Bone marrow aspirate smear:
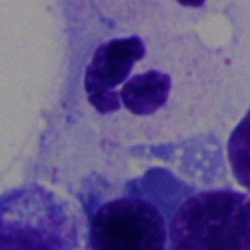
Impression — polymorphonuclear neutrophil.